Bone marrow aspirate smear.
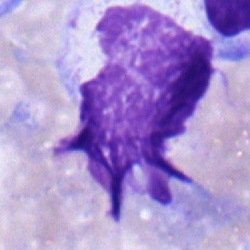

Cell type — monocyte.